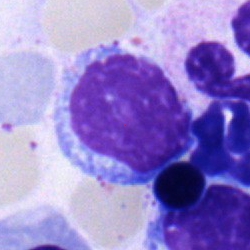 Morphology → lymphocyte.